Bone marrow aspirate smear. Field centered on one cell — 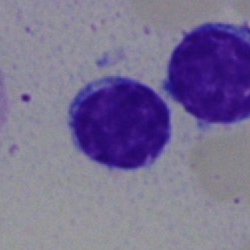 Morphology — lymphocyte.